Bone marrow smear: 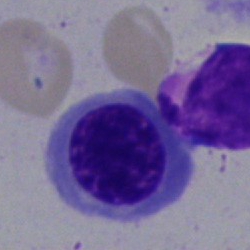

Q: Identify the cell.
A: It is a normoblast.